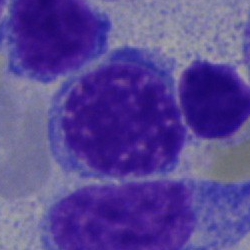 Unidentifiable cell.